Brightfield microscopy, 40× oil immersion; Pappenheim-stained; bone marrow smear
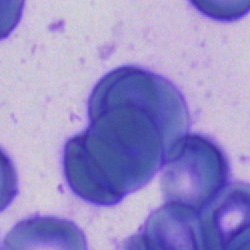

An other cell.